Bone marrow smear; brightfield microscopy, 40× oil immersion
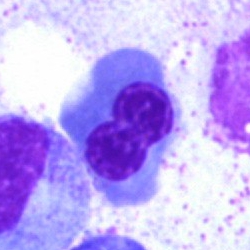
Classification: nucleated red blood cell.